Bone marrow aspirate smear:
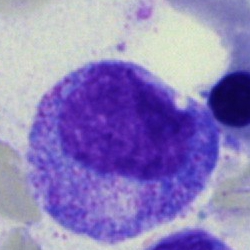

Q: Which cell type is shown here?
A: This is a progranulocyte.